Bone marrow aspirate smear. 250 by 250 pixels: 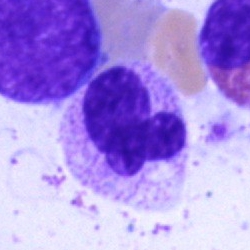 Morphological class: polymorphonuclear neutrophil.